Peripheral blood film: 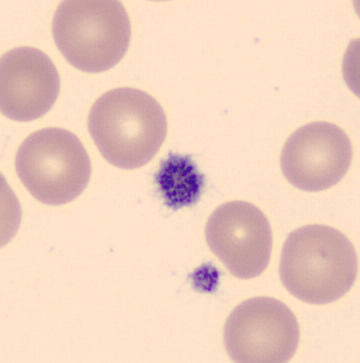

Identified as a platelet (thrombocyte).